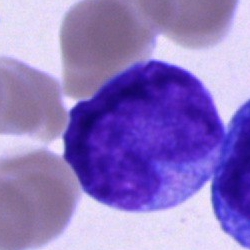The cell shown is a blast.